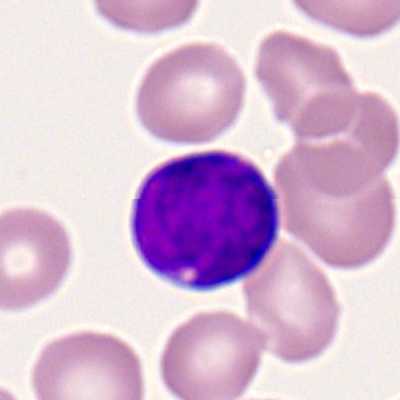
The cell shown is a myeloblast.